Bone marrow smear — 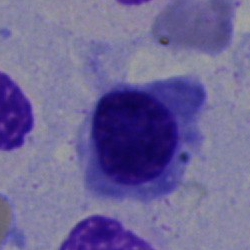

Normoblast.